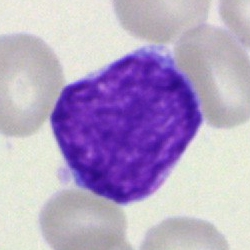This is a blast.